40× oil immersion · bone marrow smear.
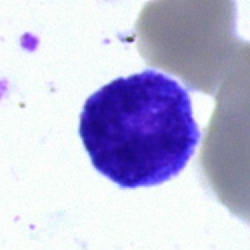Q: What type of cell is this?
A: This is a lymphocyte.